Bone marrow aspirate smear · May-Grünwald-Giemsa/Pappenheim stain — 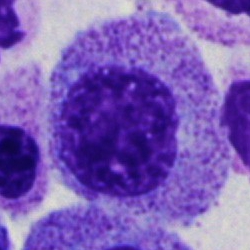Q: What cell is this?
A: It is a myelocyte.